Bone marrow smear.
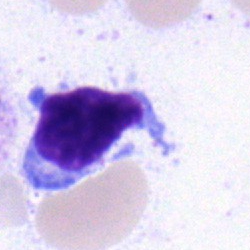
Morphology — lymphocyte.